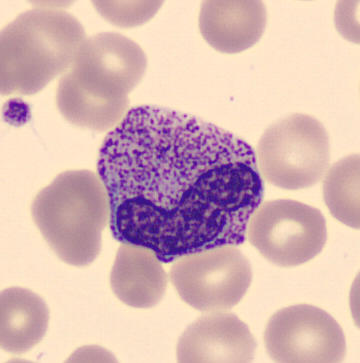 Cell at the center identified as a metamyelocyte. 360×363 · peripheral blood smear.